May-Grünwald-Giemsa/Pappenheim stain; bone marrow smear — 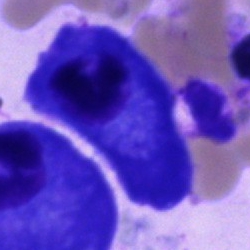A plasma cell.